Bone marrow smear:
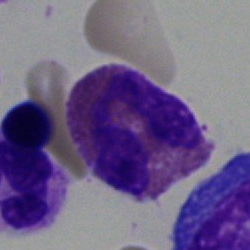The morphological class is eosinophil.